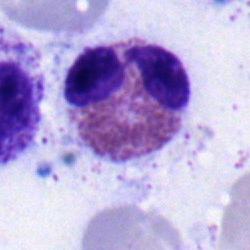{"cell_type": "eosinophilic granulocyte"}